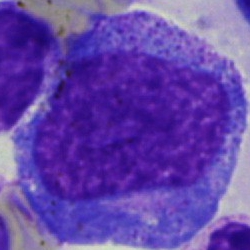Showing a promyelocyte.